May-Grünwald-Giemsa/Pappenheim stain · 250 by 250 pixels · bone marrow aspirate smear — 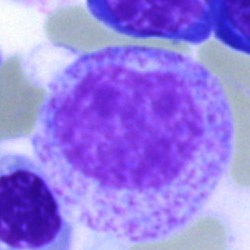 Specimen: bone marrow aspirate smear.
Classification: myelocyte.
Lineage: myeloid.